Bone marrow smear.
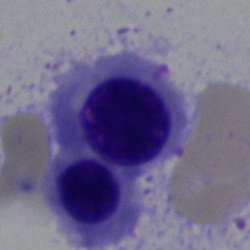
Q: What is the morphological classification of this cell?
A: Nucleated red blood cell.